Bone marrow aspirate smear: 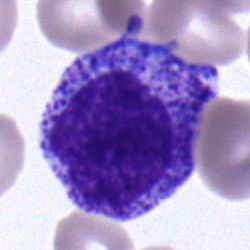Q: Identify the cell.
A: This is a promyelocyte.